Bone marrow smear — 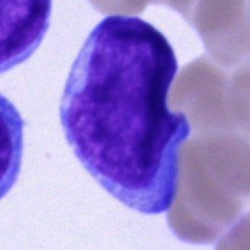
Classification — blast cell.